MGG-stained. Bone marrow aspirate smear. 40× objective, oil immersion
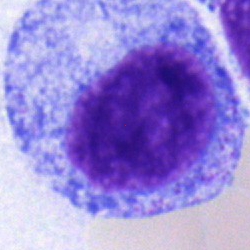

Impression — progranulocyte.